Brightfield microscopy, 40× oil immersion · MGG-stained · bone marrow aspirate smear — 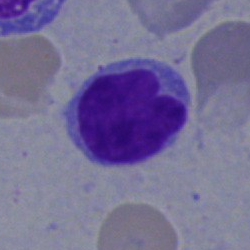

Q: Which cell type is shown here?
A: A lymphocyte.